Bone marrow aspirate smear.
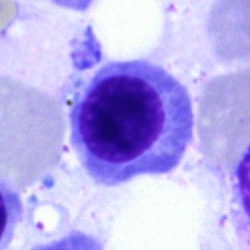
Q: Identify the cell.
A: It is an erythroblast.